Bone marrow smear: 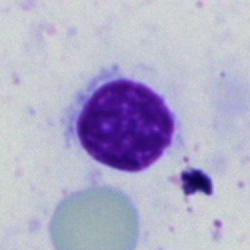

A lymphocyte.